Bone marrow smear: 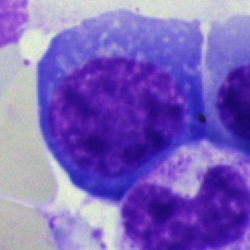
Specimen: bone marrow smear.
Cell type: normoblast.
Lineage: erythroid.